Bone marrow smear. 40× oil immersion. Single-cell crop — 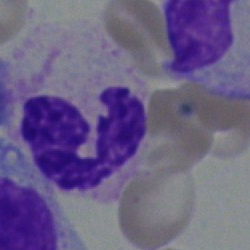
Classification = polymorphonuclear neutrophil.